May-Grünwald-Giemsa stain · bone marrow smear.
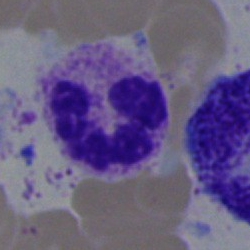

Q: What type of cell is this?
A: A neutrophil (segmented).